Bone marrow smear:
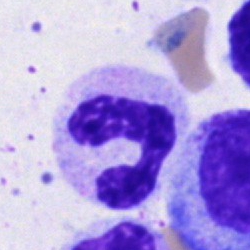Morphological class = neutrophil (segmented).